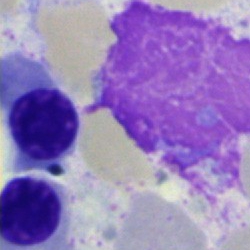

Bone marrow smear showing a nucleated red blood cell.